Peripheral blood smear — 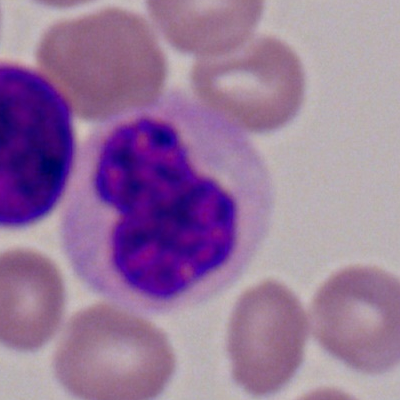

This is a polymorphonuclear neutrophil.